Bone marrow aspirate smear — 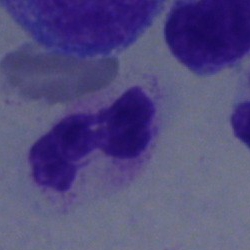Cell = neutrophil (segmented).